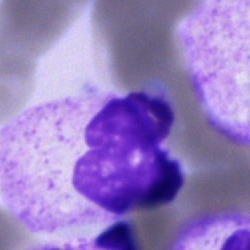
Unidentifiable cell.